40× oil immersion. 250×250 px. Bone marrow aspirate smear.
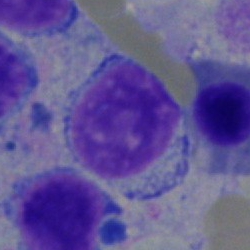 {"cell_type": "lymphocyte"}